Bone marrow smear:
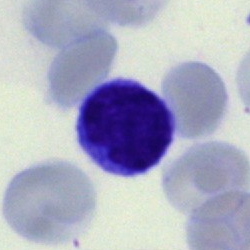The morphological class is lymphocyte.